Bone marrow aspirate smear
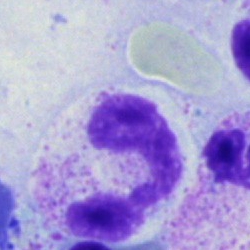

Classification = stab cell.